Bone marrow smear: 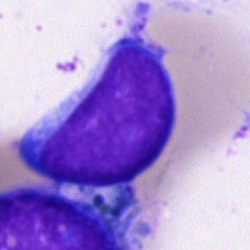

Showing a blast.